Bone marrow smear: 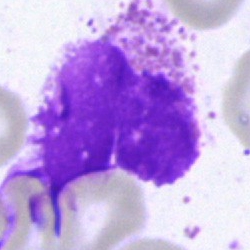

Impression — artifact.